May-Grünwald-Giemsa/Pappenheim stain; bone marrow aspirate smear
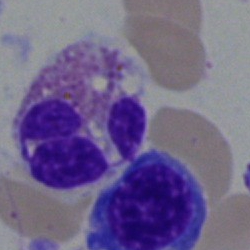Classification — eosinophilic granulocyte.